Bone marrow smear; 250 by 250 pixels — 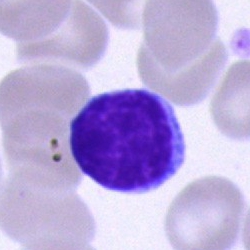The cell shown is a lymphocyte.